Bone marrow aspirate smear · single-cell crop: 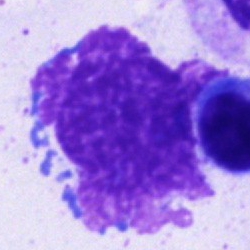
Cell at the center identified as an artifact.